Bone marrow smear:
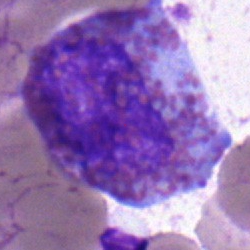

Cell at the center identified as an eosinophilic granulocyte.